Bone marrow aspirate smear — 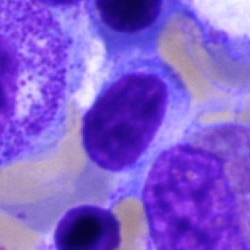The classification is lymphocyte.